Bone marrow smear · 250×250 · May-Grünwald-Giemsa stain: 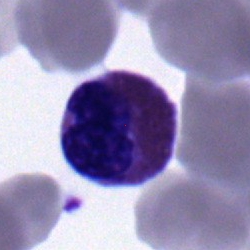The cell type is eosinophil.